250×250 · bone marrow aspirate smear:
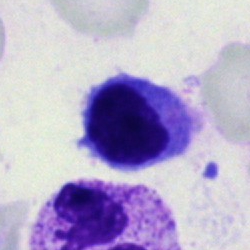

Cell — normoblast.